Bone marrow smear · Pappenheim-stained — 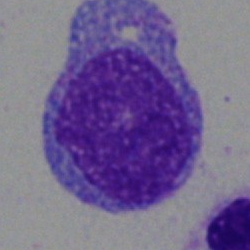Morphological class = promyelocyte.